Pappenheim-stained. Bone marrow aspirate smear.
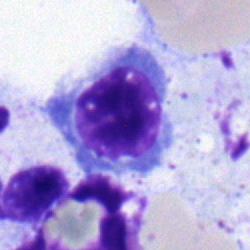

Morphological class — nucleated red cell.